Image size 400×400; peripheral blood film: 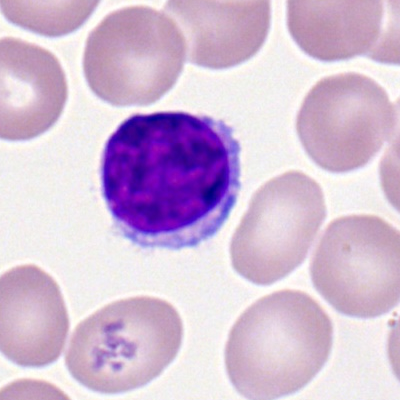{"cell_type": "typical lymphocyte", "lineage": "lymphoid"}